40× oil immersion. Bone marrow smear:
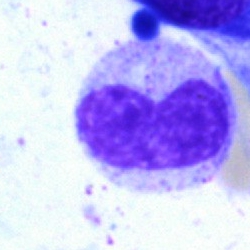

Morphology consistent with a band neutrophil.